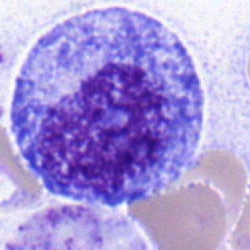Q: What is shown here?
A: Promyelocyte.